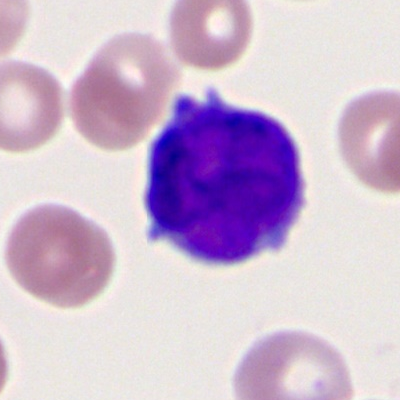
A myeloblast on a peripheral blood smear.